Bone marrow aspirate smear.
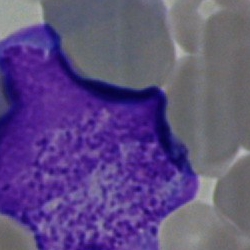Cell type: blast.